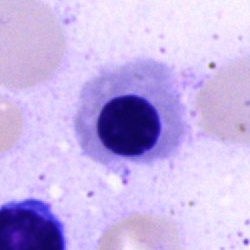
A nucleated red blood cell on a bone marrow smear.